Bone marrow smear. MGG-stained.
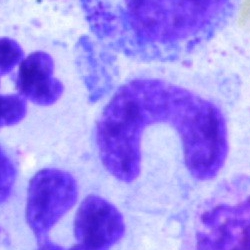This is a neutrophil (band).